Bone marrow aspirate smear. Cropped around one cell — 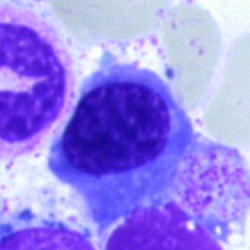 The cell shown is an erythroblast.